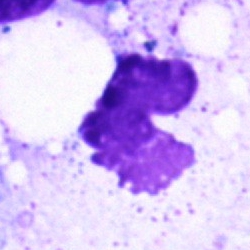

Q: What is shown here?
A: This is an artefact.